Bone marrow aspirate smear · 250×250 px:
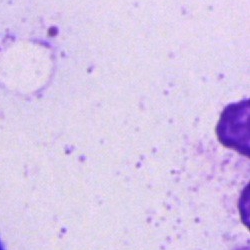

Q: What is shown here?
A: It is an artefact.